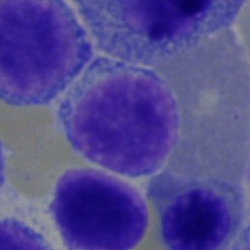 Q: What is the morphological classification of this cell?
A: Lymphocyte.